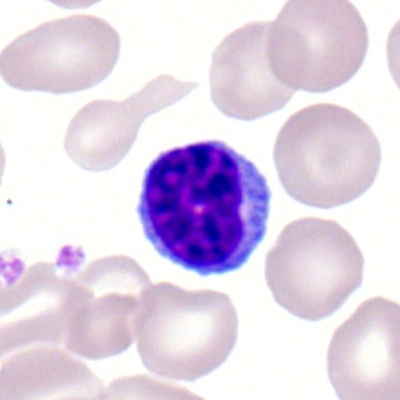
Cell: typical lymphocyte.